MGG-stained · bone marrow aspirate smear
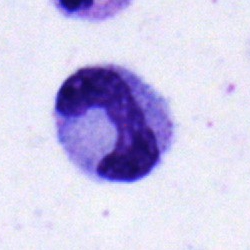
Morphological class = band neutrophil.